May-Grünwald-Giemsa/Pappenheim stain; bone marrow aspirate smear — 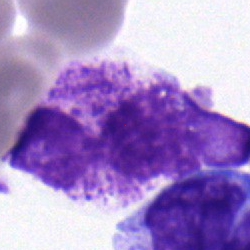 This is a segmented neutrophil.